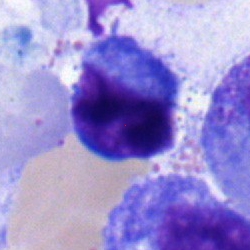

Cell type: lymphocyte.